Bone marrow aspirate smear · 40× oil immersion · May-Grünwald-Giemsa/Pappenheim stain
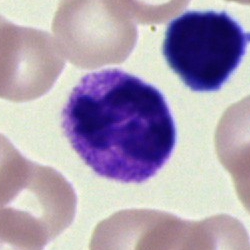 Cell at the center identified as a segmented neutrophil.